Bone marrow smear
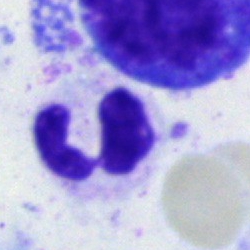
Morphological class = polymorphonuclear neutrophil.